Bone marrow aspirate smear: 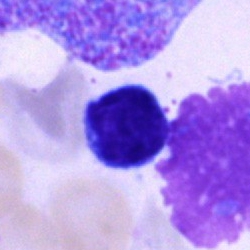 This is a lymphocyte.